Bone marrow smear.
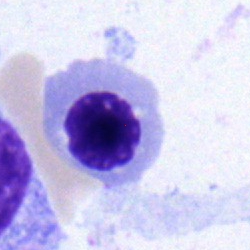
Specimen: bone marrow smear.
Cell: nucleated red blood cell.
Lineage: erythroid.